Bone marrow aspirate smear.
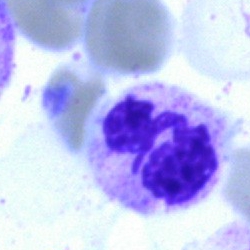This is a segmented neutrophil.